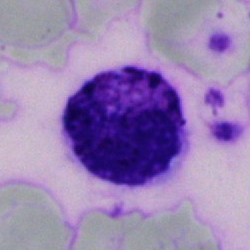 Cell at the center identified as a basophil.